Cropped around one cell · bone marrow smear.
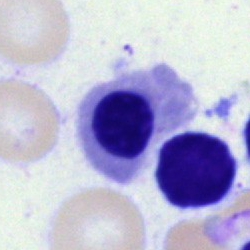 This is a nucleated red cell.